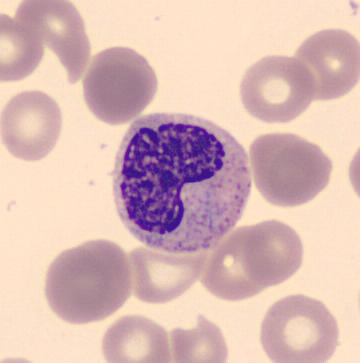
Acquisition: CellaVision DM96 digital cell image; peripheral blood film. {"cell_type": "metamyelocyte", "lineage": "myeloid"}